Field centered on one cell. Bone marrow aspirate smear — 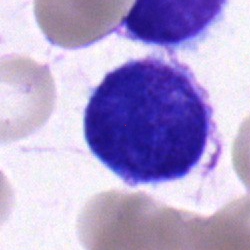

Showing a blast cell.